250×250. Bone marrow smear.
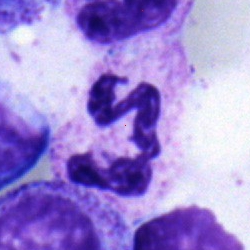

Q: What cell is this?
A: This is a segmented neutrophil.